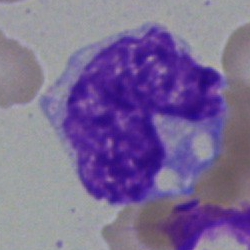Q: Which cell type is shown here?
A: This is a monocyte.